Bone marrow aspirate smear:
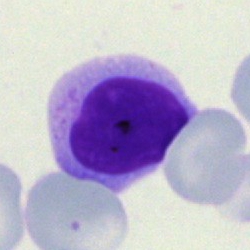
Showing a lymphocyte.